Bone marrow smear · field centered on one cell: 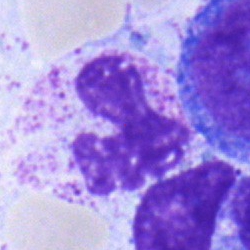Morphology → neutrophil (band).